Bone marrow aspirate smear; cropped around one cell.
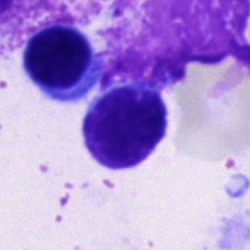

Specimen: bone marrow smear.
Morphological class: lymphocyte.
Lineage: lymphoid.